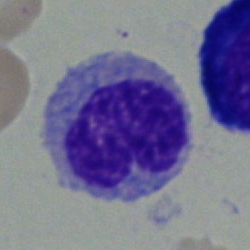Morphology consistent with a monocyte.